Bone marrow aspirate smear
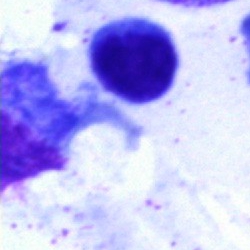
Morphological class = lymphocyte.